Peripheral blood film; image size 400×400; M8 digital microscope (Precipoint), 100× oil immersion:
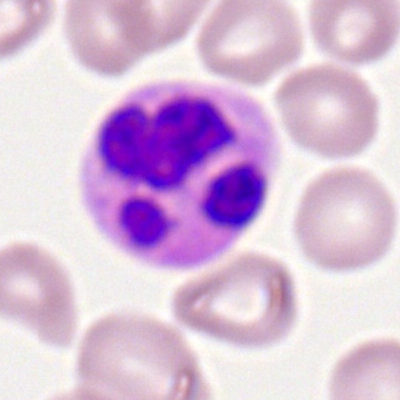 This is a polymorphonuclear neutrophil.